40× objective, oil immersion. Bone marrow aspirate smear. Single-cell crop:
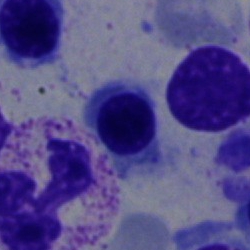This is a nucleated red cell.